Bone marrow aspirate smear · MGG-stained · cropped around one cell — 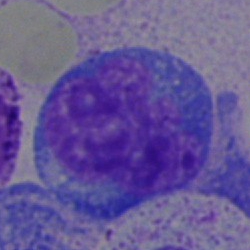

Specimen: bone marrow aspirate smear.
Classification: blast cell.